May-Grünwald-Giemsa/Pappenheim stain. Bone marrow smear — 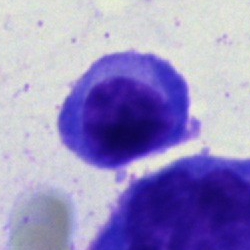

Classification — nucleated red blood cell.